Pappenheim-stained. Field centered on one cell. Bone marrow smear
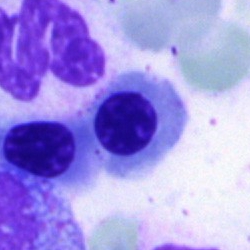

Morphological class: nucleated red blood cell.